Bone marrow smear:
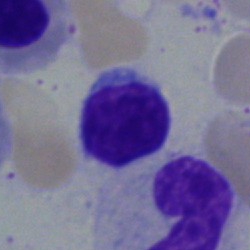 This is a lymphocyte.